Bone marrow smear; image size 250×250; 40× oil immersion: 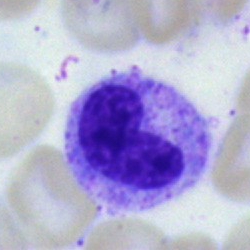

This is a band-form neutrophil.